Bone marrow smear — 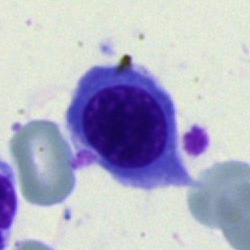

Morphology consistent with a normoblast.